Peripheral blood smear; 360×363; automated cell imaging (CellaVision DM96)
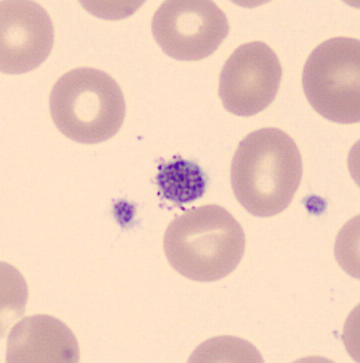

Specimen: peripheral blood film.
Cell type: platelet (thrombocyte).